Bone marrow aspirate smear
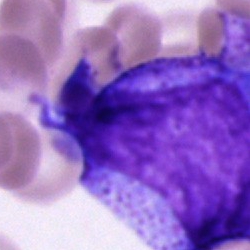
The cell shown is a progranulocyte.